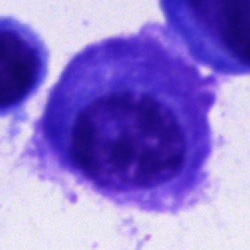
{"cell_type": "plasma cell", "lineage": "lymphoid"}